Brightfield microscopy, 40× oil immersion; 250×250 px; bone marrow smear.
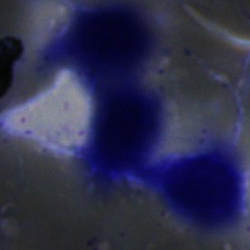 Q: What is shown here?
A: Artefact.